Bone marrow smear — 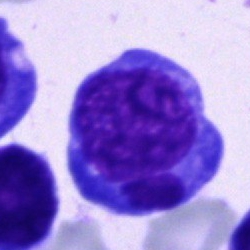 {"cell_type": "blast"}